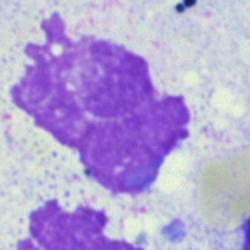

Specimen: bone marrow smear.
Morphological class: artefact.